Bone marrow smear; May-Grünwald-Giemsa/Pappenheim stain
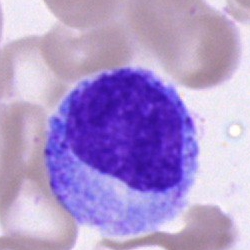

{"cell_type": "progranulocyte", "lineage": "myeloid"}